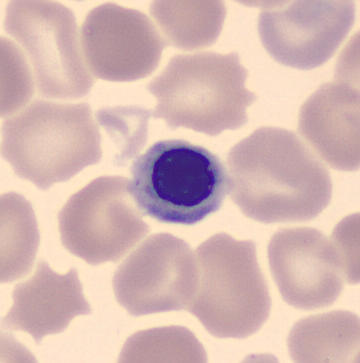 Q: What is this?
A: This is an erythroblast.
Peripheral blood film.